Bone marrow aspirate smear: 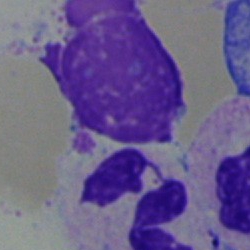
Q: What is the morphological classification of this cell?
A: A polymorphonuclear neutrophil.